Bone marrow aspirate smear
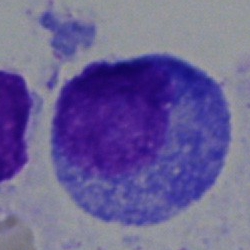

This is a plasma cell.